Bone marrow smear
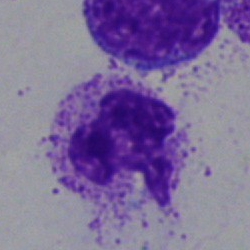

Cell type: polymorphonuclear neutrophil.